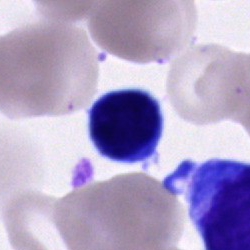

Cell type: lymphocyte.